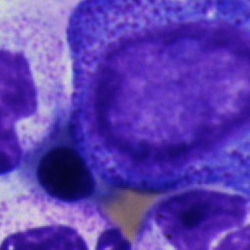

Impression → promyelocyte.